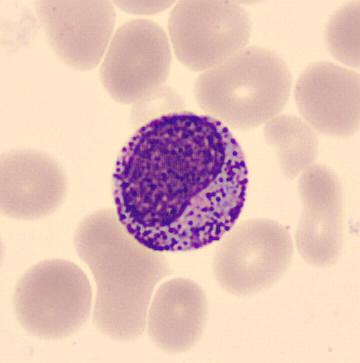
Peripheral blood film.

Q: What type of cell is this?
A: This is a myelocyte.